Bone marrow aspirate smear; 40× objective, oil immersion
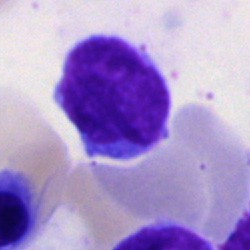 Cell at the center identified as a blast.